Bone marrow smear
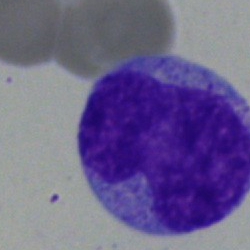
Q: Which cell type is shown here?
A: Monocyte.